Single-cell crop. Bone marrow aspirate smear.
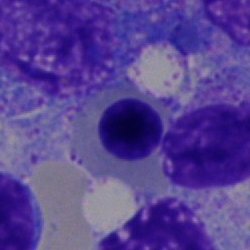 {"cell_type": "nucleated red cell"}